Bone marrow aspirate smear — 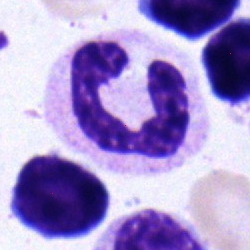Q: What cell is this?
A: Polymorphonuclear neutrophil.